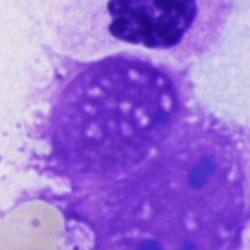 Morphological class — artifact.